Bone marrow smear; brightfield, 40× oil-immersion objective: 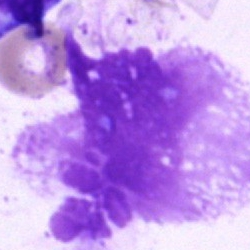Artefact.